Bone marrow smear; cell of interest centered in the field; 40× objective, oil immersion
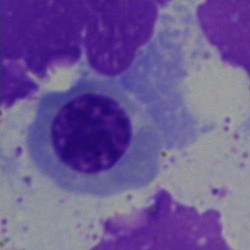

Showing a nucleated red blood cell.